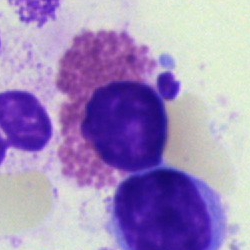

Q: What is the morphological classification of this cell?
A: It is an eosinophil.